Bone marrow aspirate smear — 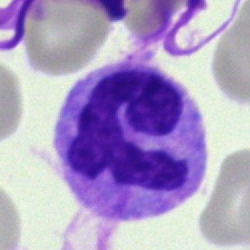Specimen: bone marrow smear.
Cell: polymorphonuclear neutrophil.